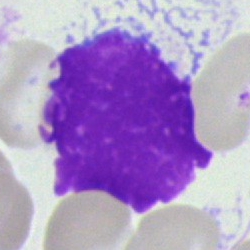

Bone marrow smear showing an artifact.